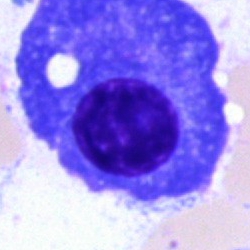
Morphology → plasma cell.